Bone marrow aspirate smear: 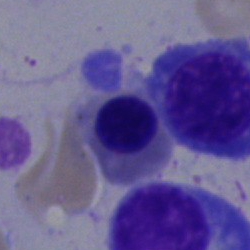
Morphological class: nucleated red cell.